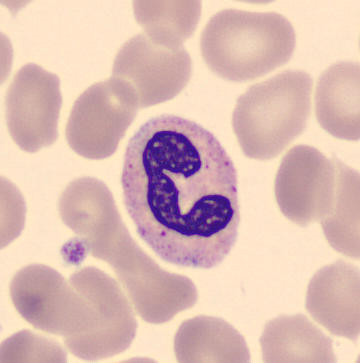
A stab cell.
Image: Peripheral blood film.